Bone marrow smear: 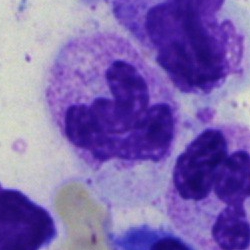

Morphology → neutrophil (segmented).